Bone marrow aspirate smear — 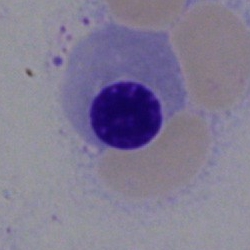 Q: What type of cell is this?
A: Nucleated red cell.